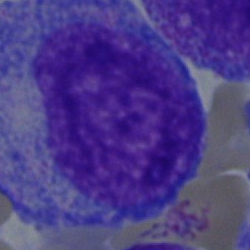
Morphology → progranulocyte.